250×250 px. 40× oil immersion. Bone marrow smear
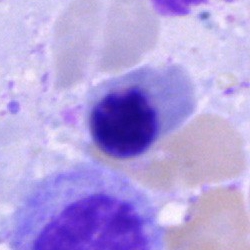Specimen: bone marrow aspirate smear.
Classification: nucleated red cell.
Lineage: erythroid.